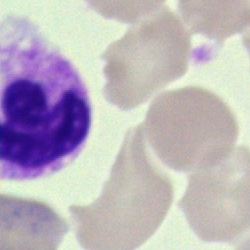
Specimen: bone marrow aspirate smear.
Cell: unidentifiable cell.